Bone marrow aspirate smear — 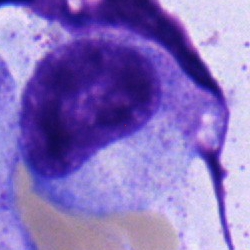Cell at the center identified as a myelocyte.